Bone marrow aspirate smear. 250×250 px: 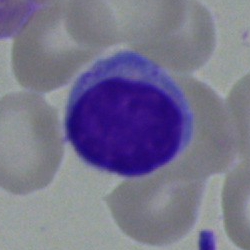
Cell type = lymphocyte.